Cropped around one cell. Bone marrow smear:
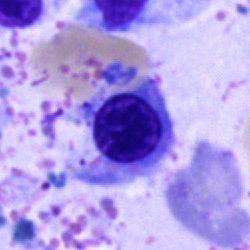 Specimen: bone marrow smear.
Classification: normoblast.